Bone marrow smear · 250 by 250 pixels:
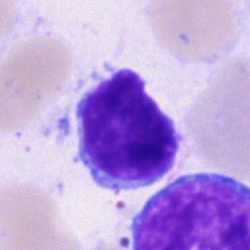
Q: What type of cell is this?
A: Lymphocyte.